Bone marrow smear: 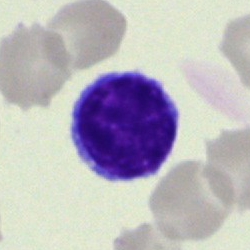
Morphological class = lymphocyte.